MGG-stained · bone marrow aspirate smear:
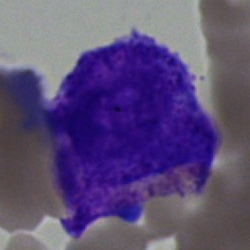 Classification: blast cell.